Bone marrow smear
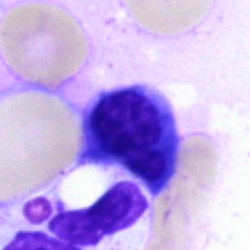
Morphological class — nucleated red blood cell.